Bone marrow smear.
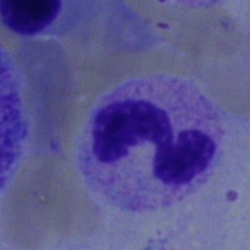
Showing a polymorphonuclear neutrophil.